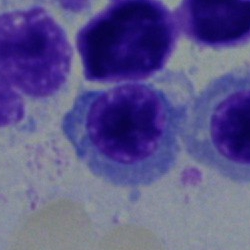 Q: What type of cell is this?
A: A normoblast.